Bone marrow aspirate smear. Cropped around one cell — 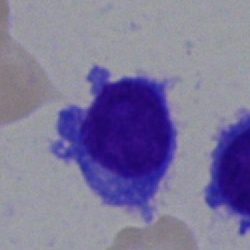

Specimen: bone marrow aspirate smear.
Cell: plasma cell.
Lineage: lymphoid.